Bone marrow smear: 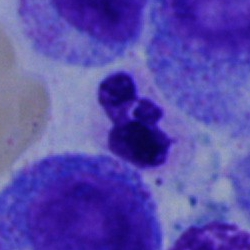
{"cell_type": "neutrophil (segmented)", "lineage": "myeloid"}